Brightfield, 40× oil-immersion objective; bone marrow smear:
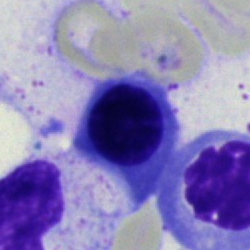
Erythroblast.